250×250 · bone marrow smear:
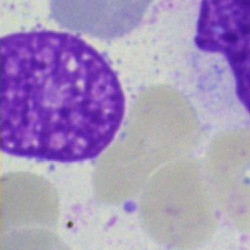

Artefact.